Bone marrow smear: 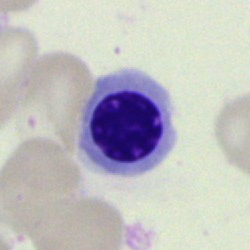Specimen: bone marrow aspirate smear.
Cell: nucleated red cell.